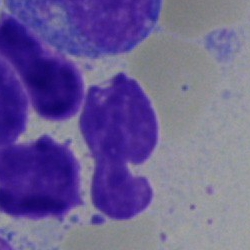A neutrophil (segmented).